Bone marrow aspirate smear.
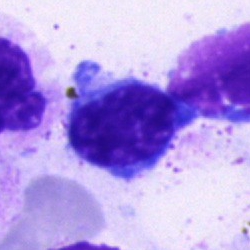
Cell type — lymphocyte.